Image size 250×250; bone marrow aspirate smear — 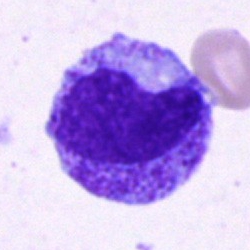{"cell_type": "progranulocyte", "lineage": "myeloid"}